Peripheral blood film; May-Grünwald-Giemsa-stained
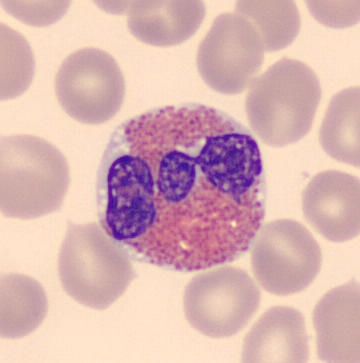 Cell type — eosinophilic granulocyte.